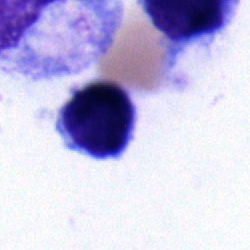Q: Which cell type is shown here?
A: Lymphocyte.